Bone marrow smear — 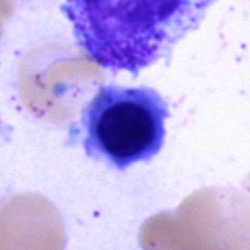Cell at the center identified as an erythroblast.